Bone marrow aspirate smear; field centered on one cell; brightfield, 40× oil-immersion objective — 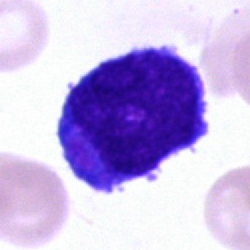 Cell type — blast cell.